Bone marrow smear: 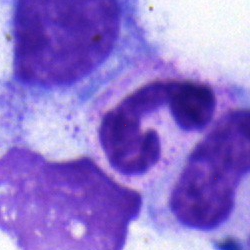{"cell_type": "band-form neutrophil"}